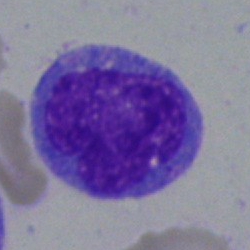

A blast.